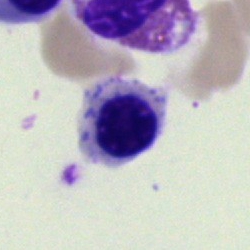

Classification: nucleated red blood cell.